Bone marrow aspirate smear · 40× oil immersion.
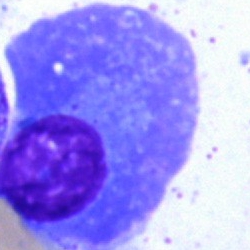

Morphology — plasmacyte.